Brightfield, 40× oil-immersion objective; bone marrow smear: 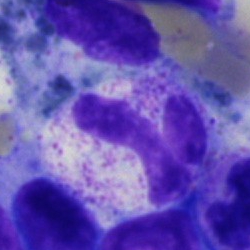Cell at the center identified as a band neutrophil.